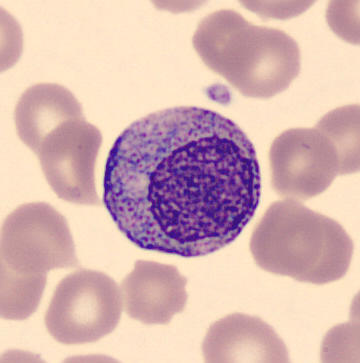 The cell type is myelocyte.